Peripheral blood smear — 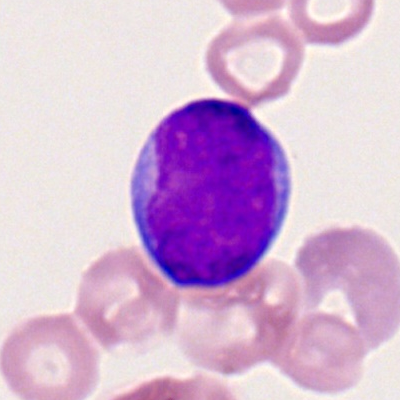Myeloblast.